Bone marrow smear:
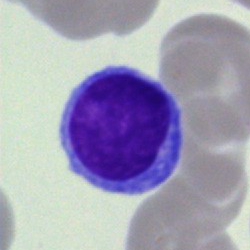Specimen: bone marrow smear.
Cell type: lymphocyte.